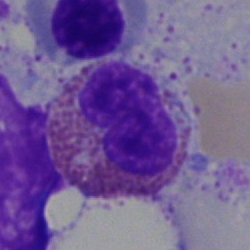
Showing an eosinophil.